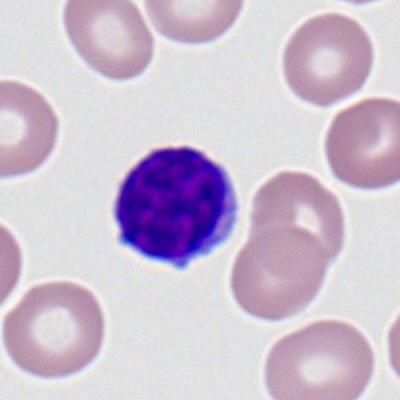

{"cell_type": "lymphocyte", "lineage": "lymphoid"}